Bone marrow aspirate smear: 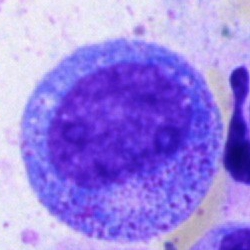

Cell — progranulocyte.